Brightfield microscopy, 40× oil immersion; bone marrow aspirate smear: 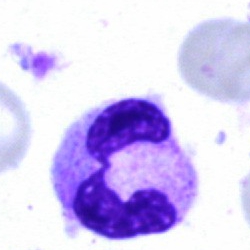 A neutrophil (segmented).